Image size 250×250 · bone marrow smear
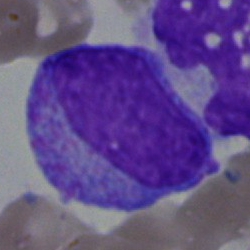 Cell at the center identified as a progranulocyte.